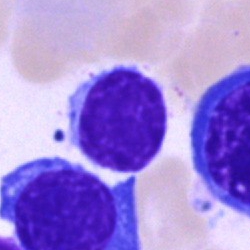Q: Which cell type is shown here?
A: This is a lymphocyte.